40× objective, oil immersion. Bone marrow aspirate smear: 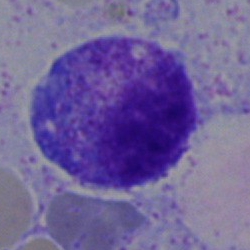 Showing a promyelocyte.